Bone marrow smear
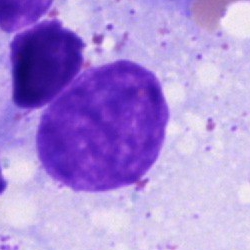

The cell is artefact.